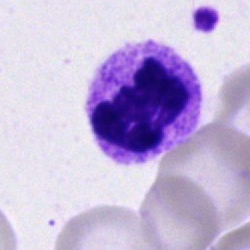{"cell_type": "segmented neutrophil"}